Bone marrow aspirate smear: 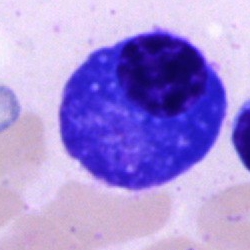

Specimen: bone marrow smear.
Morphological class: plasmacyte.
Lineage: lymphoid.